Bone marrow aspirate smear.
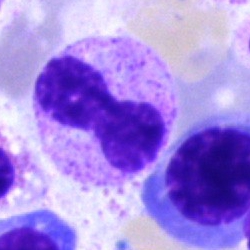
This is a lymphocyte.